Bone marrow aspirate smear · single-cell crop · 250 by 250 pixels:
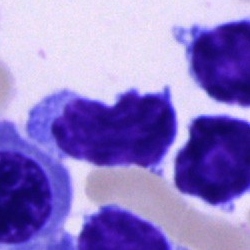Q: Identify the cell.
A: A lymphocyte.